Bone marrow aspirate smear.
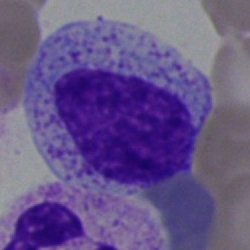

A band neutrophil.